Bone marrow aspirate smear; brightfield microscopy, 40× oil immersion; MGG-stained.
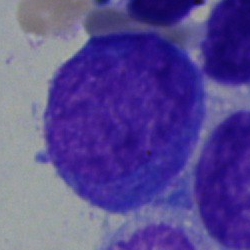 Showing a blast.